Bone marrow smear — 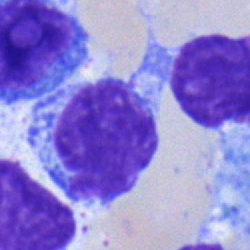 Cell type — lymphocyte.